May-Grünwald-Giemsa/Pappenheim stain · bone marrow aspirate smear — 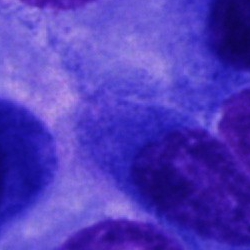 Morphology → other cell type.